Bone marrow aspirate smear. Pappenheim-stained. 250 by 250 pixels
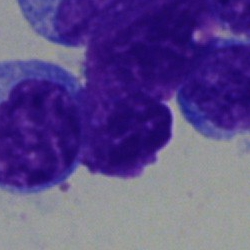 Cell at the center identified as a blast.